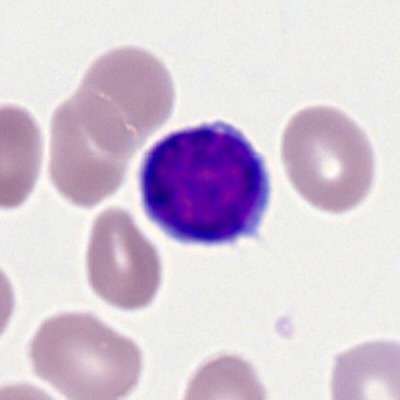

Q: Identify the cell.
A: It is a typical lymphocyte.